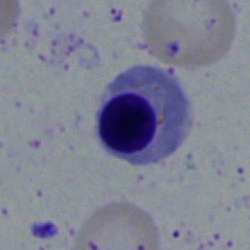Q: What is shown here?
A: Nucleated red cell.